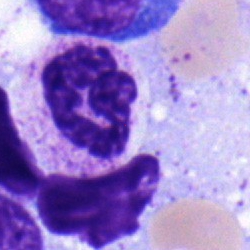 Q: What is shown here?
A: This is a polymorphonuclear neutrophil.